Field centered on one cell. Bone marrow smear. May-Grünwald-Giemsa/Pappenheim stain: 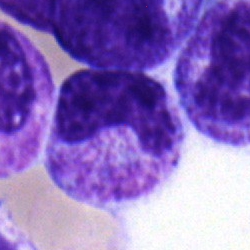
Specimen: bone marrow aspirate smear.
Morphological class: band-form neutrophil.